Peripheral blood smear.
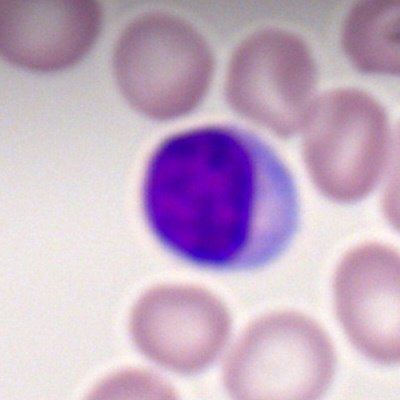This is a typical lymphocyte.